Bone marrow aspirate smear · 250×250
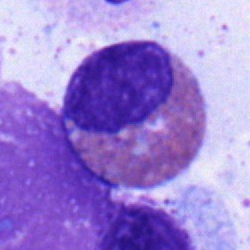

Q: What is shown here?
A: It is an eosinophilic granulocyte.